Bone marrow smear.
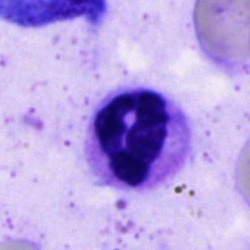
Q: What cell is this?
A: Neutrophil (segmented).